Bone marrow aspirate smear. Brightfield microscopy, 40× oil immersion: 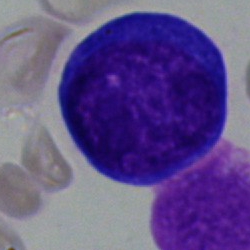The cell type is pronormoblast.